Cropped around one cell · bone marrow aspirate smear — 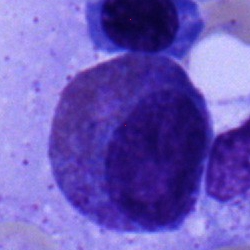Cell = eosinophilic granulocyte.